Bone marrow aspirate smear.
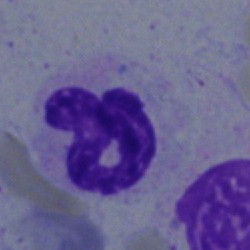

Impression — neutrophil (segmented).